250×250. Bone marrow smear. 40× objective, oil immersion.
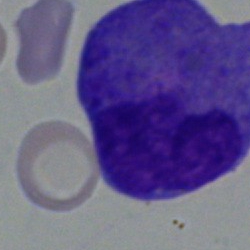
Classification = eosinophil with abnormal morphology.